Cropped around one cell · peripheral blood film: 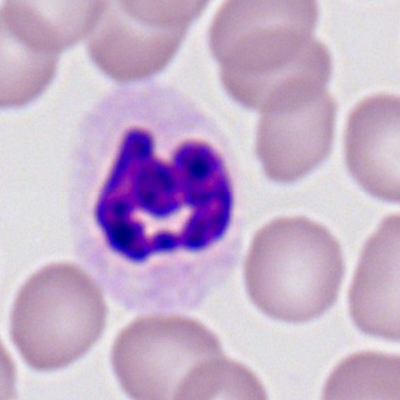 Specimen: peripheral blood smear.
Classification: neutrophil (segmented).
Lineage: myeloid.